Peripheral blood smear.
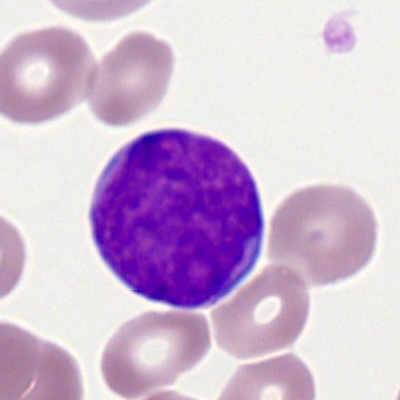 The morphological class is myeloblast.